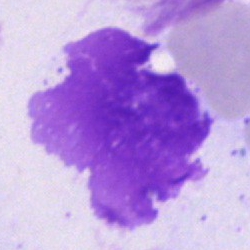Showing an artifact.